Bone marrow smear:
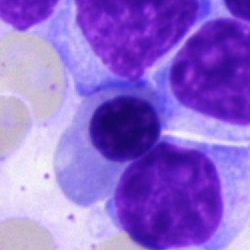
The cell is nucleated red blood cell.